Bone marrow smear: 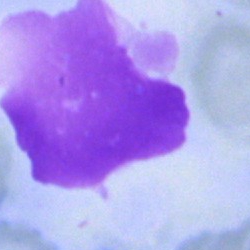

Artifact.